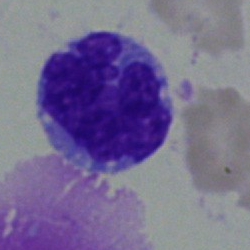

Morphology — monocyte.